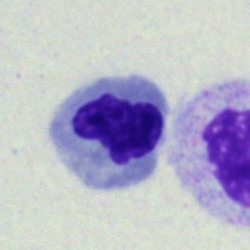

Cell = nucleated red blood cell.